Cropped around one cell. Bone marrow smear. 250×250 px: 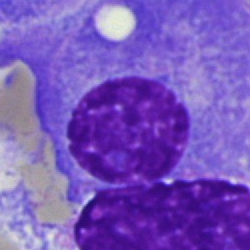
{"cell_type": "plasmacyte"}